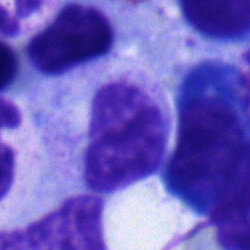 Morphological class: myelocyte.